Cell of interest centered in the field · bone marrow smear:
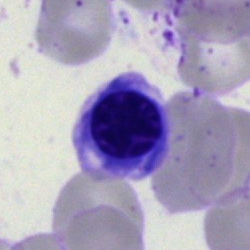Cell: normoblast.